Bone marrow aspirate smear · image size 250×250: 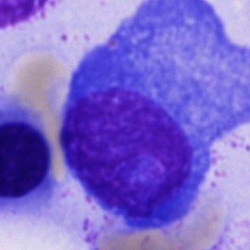
Cell type: plasmacyte.